Bone marrow smear; Pappenheim-stained; 40× objective, oil immersion — 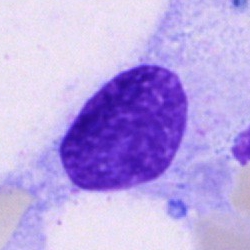 Cell at the center identified as an artefact.